Bone marrow smear. 250×250. 40× oil immersion:
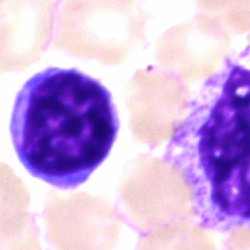
Classification: lymphocyte.